Bone marrow smear: 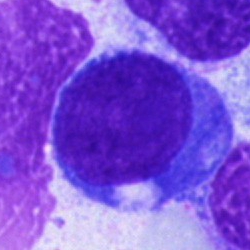The cell shown is a blast.